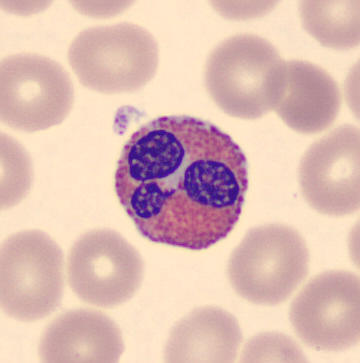

Classification = eosinophil.
Preparation: Single-cell crop · peripheral blood film.